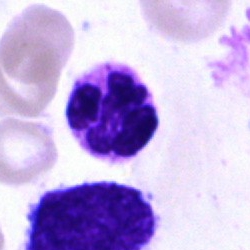Cell — segmented neutrophil.